Peripheral blood smear
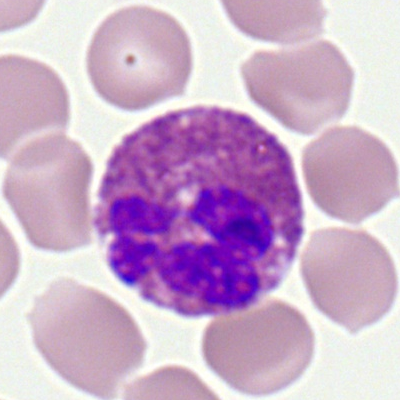
Showing an eosinophil.